Bone marrow aspirate smear: 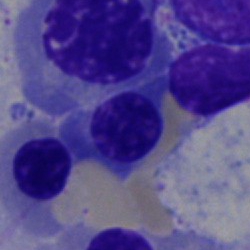Morphology consistent with a normoblast.